Bone marrow smear
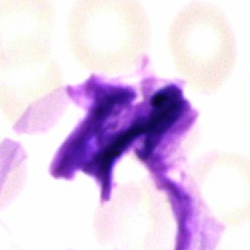
Cell: artifact.